Bone marrow aspirate smear: 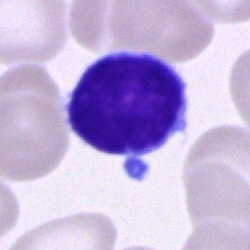

Morphology — lymphocyte.